Brightfield, 40× oil-immersion objective; Pappenheim-stained; bone marrow aspirate smear:
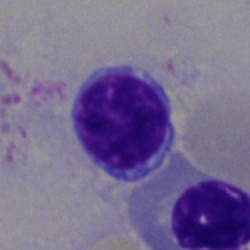 Cell: lymphocyte.